Bone marrow smear.
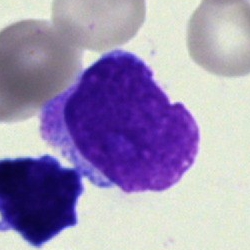 The classification is blast.